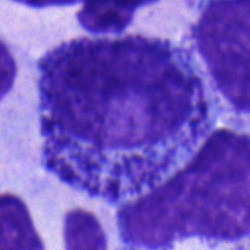Promyelocyte.